Bone marrow smear: 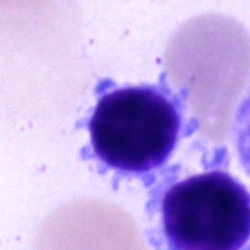
Specimen: bone marrow aspirate smear.
Classification: lymphocyte.
Lineage: lymphoid.